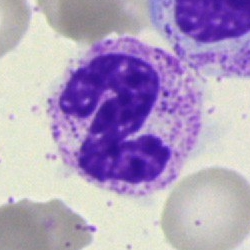 Morphological class — neutrophil (segmented).